Bone marrow aspirate smear. Brightfield, 40× oil-immersion objective. 250 by 250 pixels — 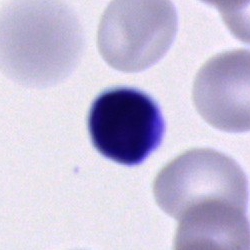Showing an unidentifiable cell.